Peripheral blood film; Romanowsky stain:
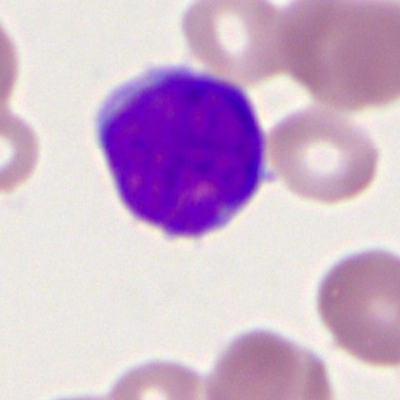 Myeloid blast.